May-Grünwald-Giemsa/Pappenheim stain; brightfield microscopy, 40× oil immersion; bone marrow aspirate smear — 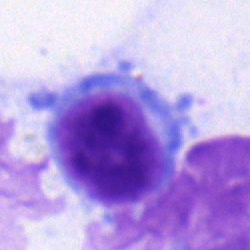
This is a lymphocyte.